Field centered on one cell · bone marrow aspirate smear:
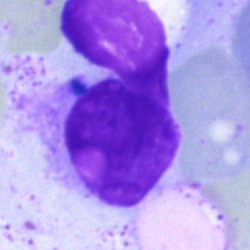Morphology → artefact.